250 by 250 pixels. Bone marrow aspirate smear: 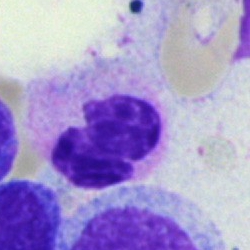
Morphological class — segmented neutrophil.